Bone marrow aspirate smear.
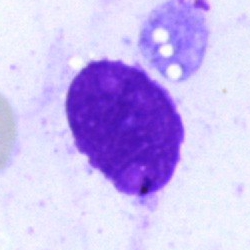
Morphology → artifact.